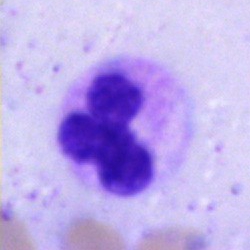Impression → segmented neutrophil.